Image size 250×250 · bone marrow smear · MGG-stained: 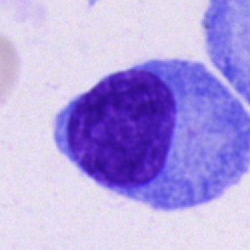Specimen: bone marrow smear.
Cell: plasma cell.